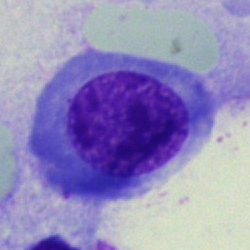

Morphology — normoblast.